250×250 px. Bone marrow smear — 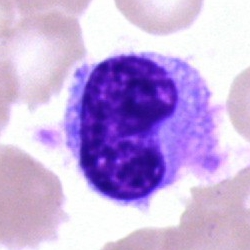Specimen: bone marrow aspirate smear.
Morphological class: hairy cell.
Lineage: lymphoid.